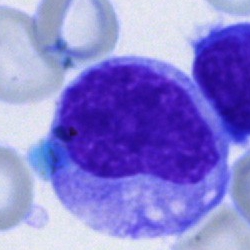

Bone marrow smear showing a progranulocyte.